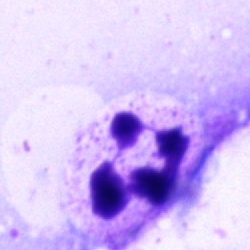

Morphological class: neutrophil (segmented).